100× objective, oil immersion · peripheral blood film: 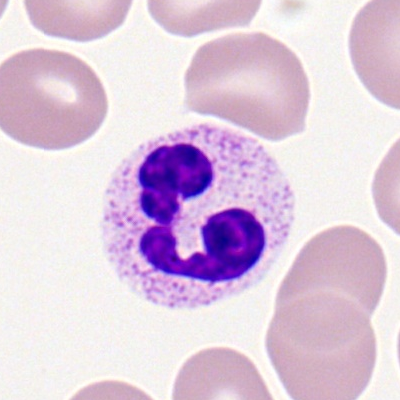

Segmented neutrophil.